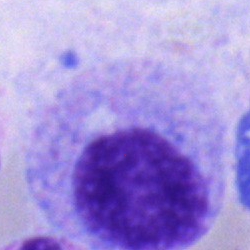

Q: Identify the cell.
A: A myelocyte.